Peripheral blood film — 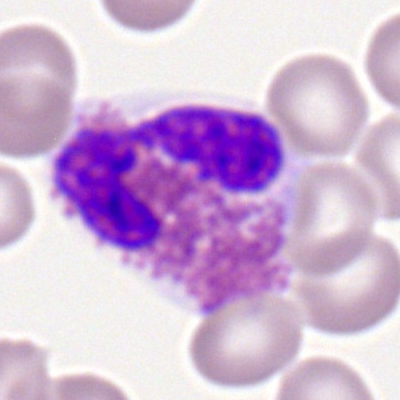
Morphology consistent with an eosinophilic granulocyte.